Brightfield, 40× oil-immersion objective. Bone marrow smear. Cell of interest centered in the field: 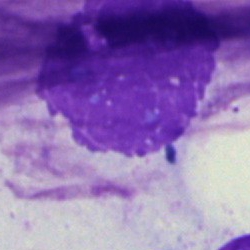

Artifact.